Peripheral blood film
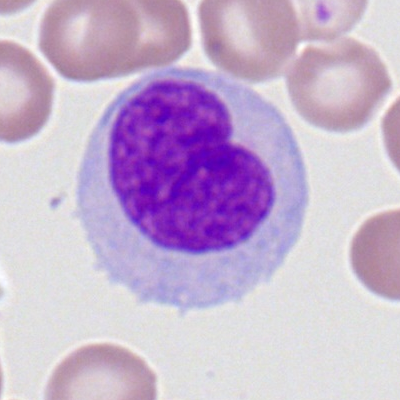
Cell at the center identified as a monocyte.